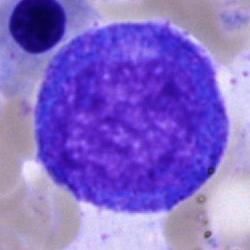

Morphology → progranulocyte.